Bone marrow aspirate smear: 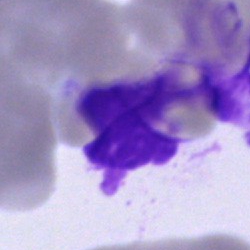 Artifact.